Brightfield microscopy, 40× oil immersion · bone marrow aspirate smear — 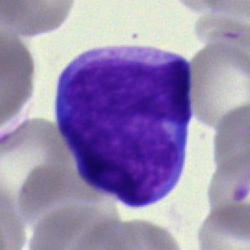

Showing a blast.